Cropped around one cell · bone marrow aspirate smear · MGG-stained: 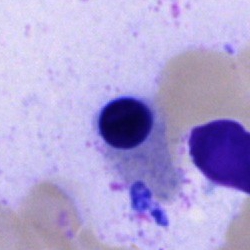Morphological class = erythroblast.